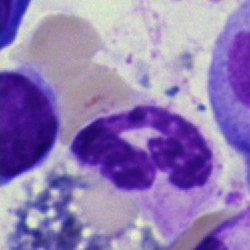 Specimen: bone marrow aspirate smear.
Cell type: polymorphonuclear neutrophil.
Lineage: myeloid.